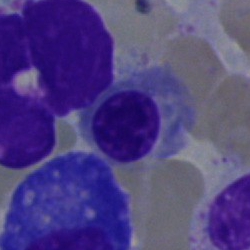 A normoblast.